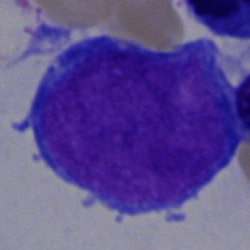 Morphology — blast.